Cropped around one cell; image size 400×400; peripheral blood film:
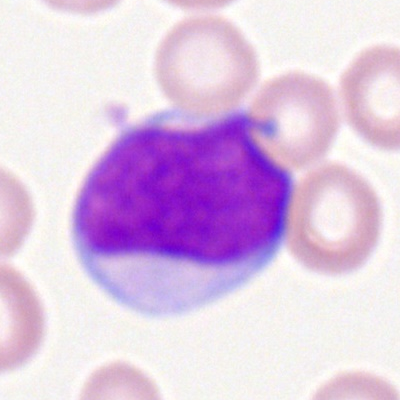Impression → myeloblast.